Peripheral blood film; cropped around one cell:
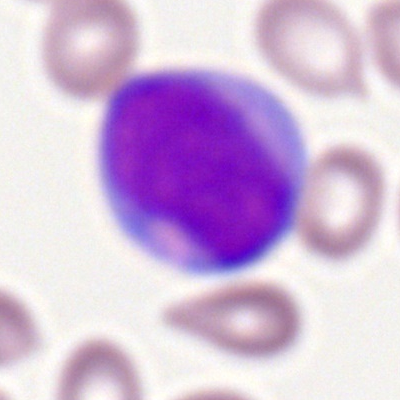
Morphology consistent with a myeloblast.